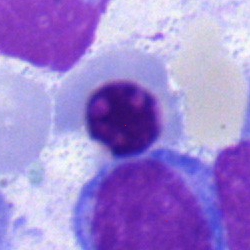Cell: erythroblast.